Bone marrow smear · brightfield, 40× oil-immersion objective.
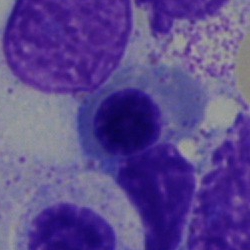
A nucleated red blood cell.